Bone marrow smear: 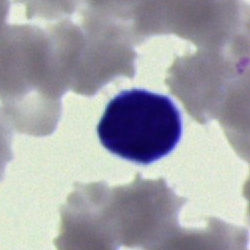This is an artefact.